Bone marrow aspirate smear: 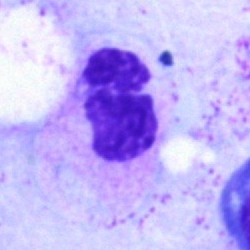
The cell shown is a segmented neutrophil.